Pappenheim-stained. Bone marrow aspirate smear
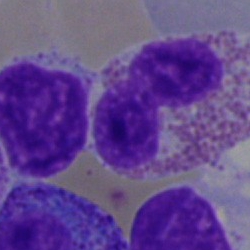

Cell at the center identified as an eosinophilic granulocyte.